Field centered on one cell. Bone marrow smear: 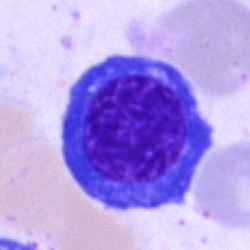

Morphological class: erythroblast.